Bone marrow aspirate smear; field centered on one cell: 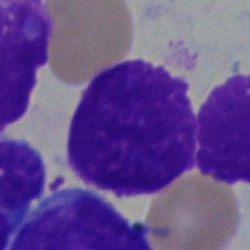
Q: What is shown here?
A: Artifact.